Brightfield, 40× oil-immersion objective. Bone marrow aspirate smear.
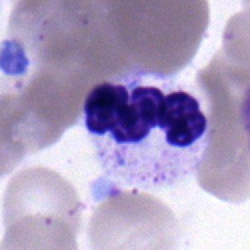 The morphological class is segmented neutrophil.